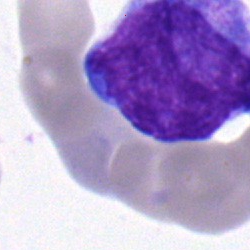 Specimen: bone marrow smear.
Morphological class: blast cell.